Bone marrow smear: 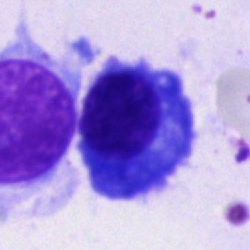

Morphology — plasma cell.